Bone marrow aspirate smear; image size 250×250.
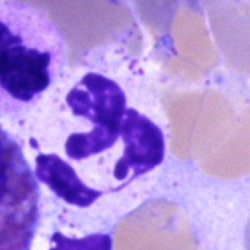

Cell type — segmented neutrophil.